40× objective, oil immersion. MGG-stained. Bone marrow smear:
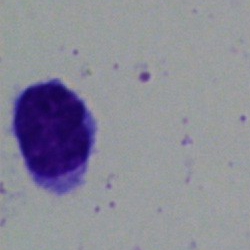Q: What is shown here?
A: This is a lymphocyte.